Bone marrow aspirate smear; 40× oil immersion.
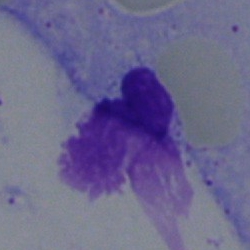

The morphological class is artefact.